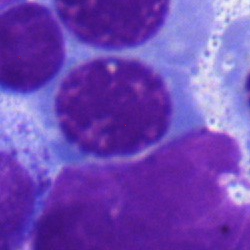 Cell type: nucleated red blood cell.